May-Grünwald-Giemsa stain · bone marrow aspirate smear.
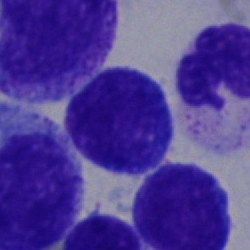Lymphocyte.